40× oil immersion. Bone marrow smear. 250 by 250 pixels: 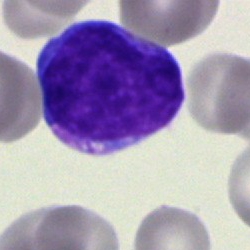Impression — blast.